Bone marrow aspirate smear; 250×250.
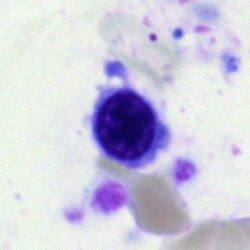Showing a nucleated red cell.